Peripheral blood film.
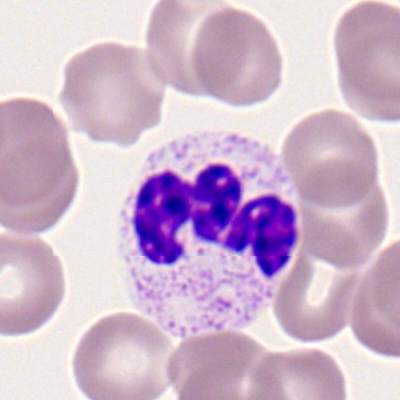

The classification is neutrophil (segmented).